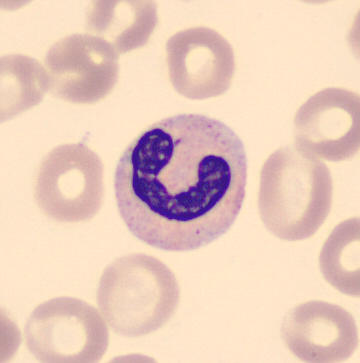
Q: What type of cell is this?
A: This is a stab cell.